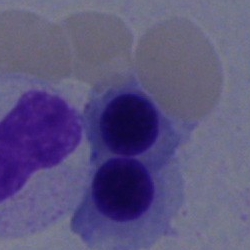

Q: Which cell type is shown here?
A: It is a normoblast.